Cell of interest centered in the field. Bone marrow smear
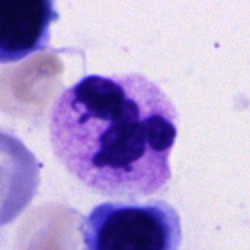 Q: What cell is this?
A: Neutrophil (segmented).